250×250 px · bone marrow aspirate smear:
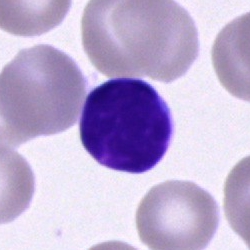 Showing a lymphocyte.